Bone marrow smear. Cropped around one cell. Brightfield microscopy, 40× oil immersion.
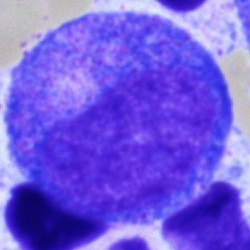

Morphology → progranulocyte.